Bone marrow aspirate smear — 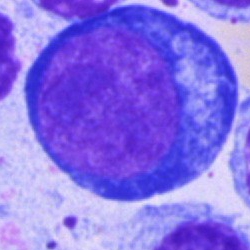

Impression — pronormoblast.